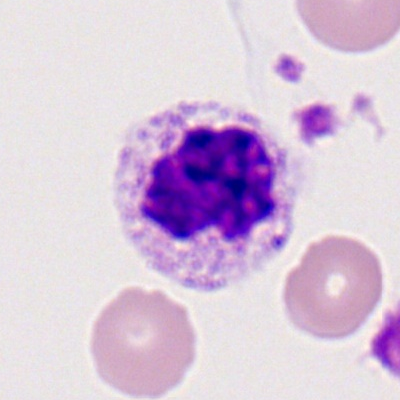 Q: What type of cell is this?
A: This is a neutrophil (segmented).